Bone marrow smear
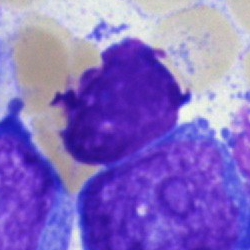Morphology → lymphocyte (immature).